Image size 250×250. Bone marrow smear: 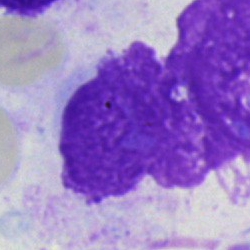

Morphology consistent with an artefact.